Bone marrow aspirate smear
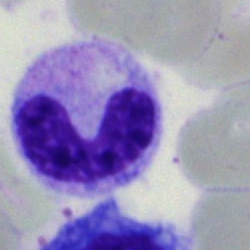The cell shown is a neutrophil (band).